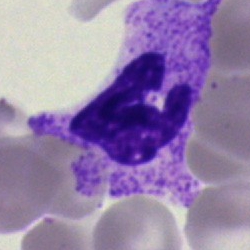Morphology consistent with a segmented neutrophil.